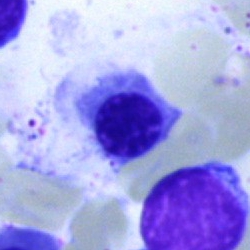

Cell — normoblast.